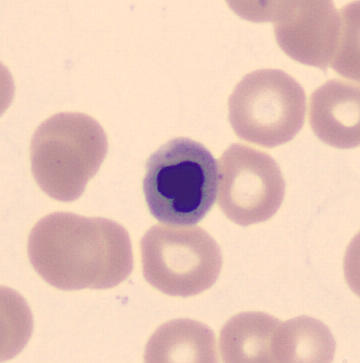This is a nucleated red blood cell.
Image size 360×363; peripheral blood film; May-Grünwald-Giemsa-stained.